Brightfield, 40× oil-immersion objective. Bone marrow smear:
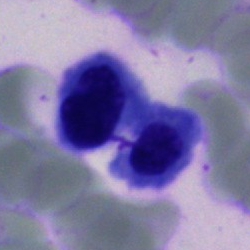

Morphology consistent with an erythroblast.